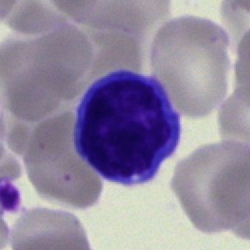 Morphology — lymphocyte.